Bone marrow smear; cell of interest centered in the field
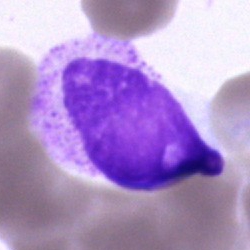

Cell type — unidentifiable cell.